400×400. Peripheral blood film: 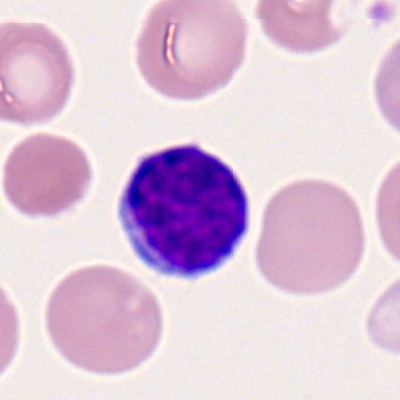 Cell at the center identified as a typical lymphocyte.